Pappenheim-stained · bone marrow aspirate smear · brightfield microscopy, 40× oil immersion
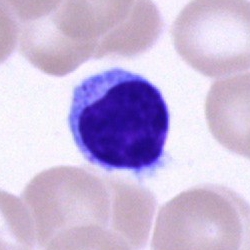

Cell type = lymphocyte.